Bone marrow smear. MGG-stained
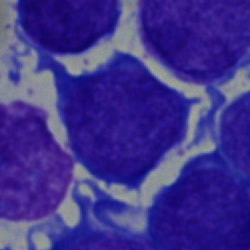Cell — blast.